Bone marrow aspirate smear: 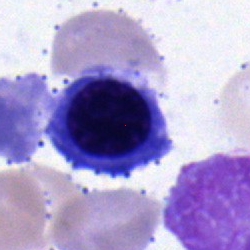Morphology consistent with a nucleated red cell.